Bone marrow aspirate smear — 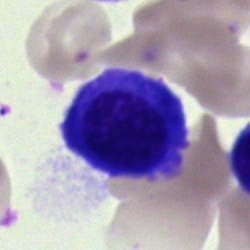This is a plasmacyte.